Bone marrow aspirate smear — 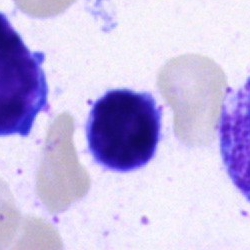

Cell type — lymphocyte.